May-Grünwald-Giemsa stain. Bone marrow aspirate smear
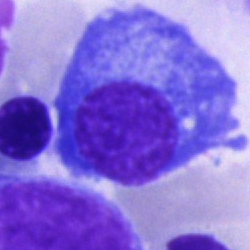

Cell type = plasma cell.